Bone marrow aspirate smear
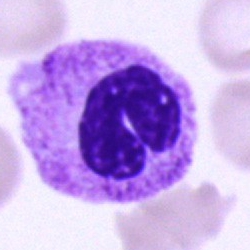Specimen: bone marrow smear.
Cell type: neutrophil (segmented).
Lineage: myeloid.